40× objective, oil immersion. Bone marrow smear: 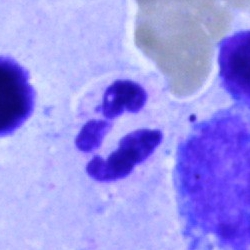The cell is segmented neutrophil.